Cell of interest centered in the field. Bone marrow smear — 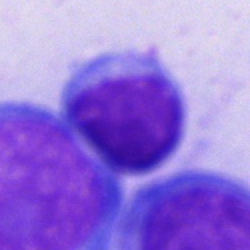 Q: Identify the cell.
A: It is a lymphocyte.